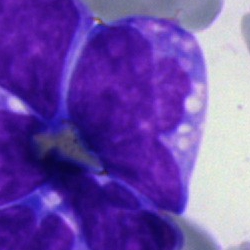

Q: What is shown here?
A: It is a blast.